250 by 250 pixels. Single-cell crop. Bone marrow aspirate smear — 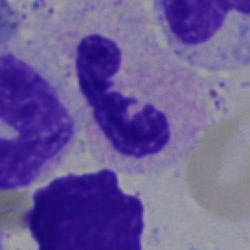
{"cell_type": "polymorphonuclear neutrophil"}